Bone marrow aspirate smear.
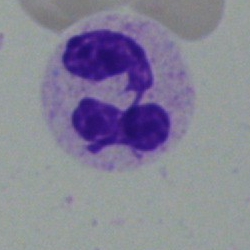

Polymorphonuclear neutrophil.